Bone marrow aspirate smear: 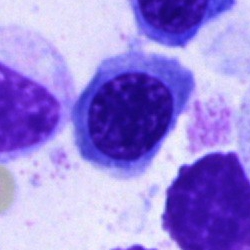 Morphology consistent with a nucleated red cell.